Bone marrow aspirate smear — 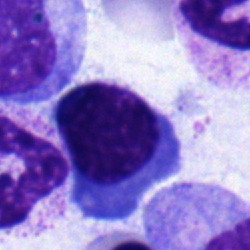

Cell — normoblast.